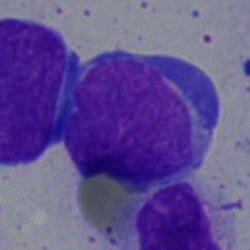 Impression → blast.